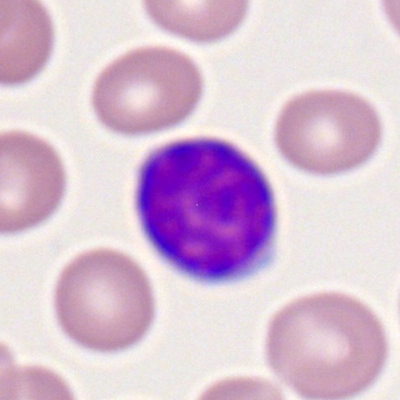 A lymphocyte on a peripheral blood smear.